40× objective, oil immersion; bone marrow aspirate smear; May-Grünwald-Giemsa stain
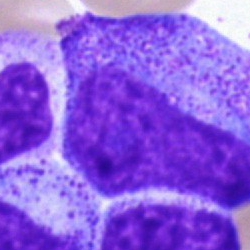

Specimen: bone marrow smear.
Morphological class: promyelocyte.
Lineage: myeloid.